Bone marrow aspirate smear.
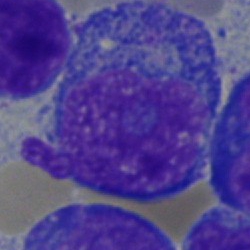Classification — blast.